Bone marrow smear:
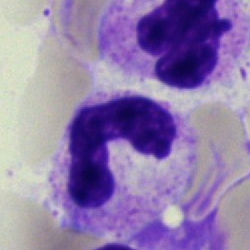

Q: Identify the cell.
A: This is a stab cell.